Bone marrow smear — 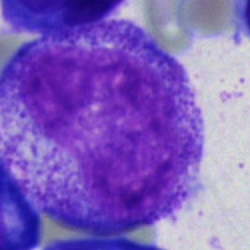
Q: What is shown here?
A: Myelocyte.